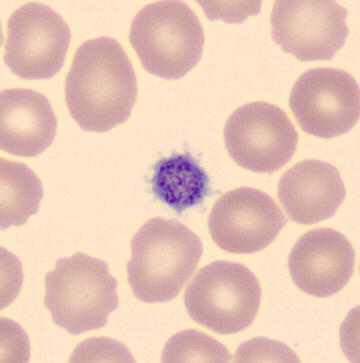

Q: What is this?
A: It is a thrombocyte.